Bone marrow aspirate smear:
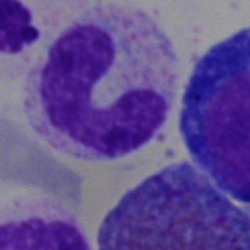 This is a band neutrophil.